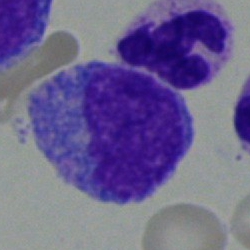

Cell at the center identified as a monocyte.